May-Grünwald-Giemsa/Pappenheim stain. Bone marrow smear. 40× oil immersion: 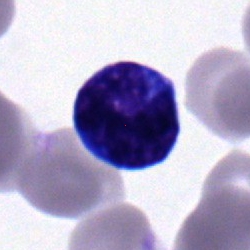 Morphology → lymphocyte.